40× objective, oil immersion; bone marrow aspirate smear: 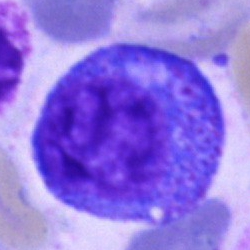 This is a promyelocyte.